Brightfield microscopy, 40× oil immersion; MGG-stained; bone marrow smear.
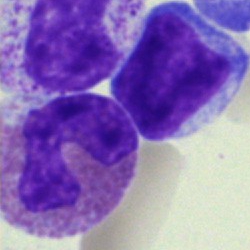Cell — eosinophil.